Bone marrow smear · May-Grünwald-Giemsa stain: 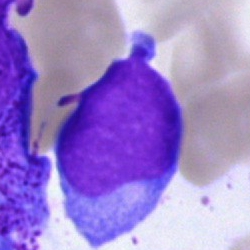 This is a blast.